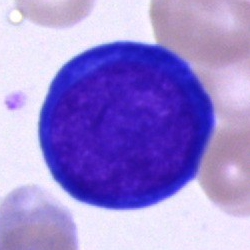
Specimen: bone marrow smear.
Morphological class: pronormoblast.